Bone marrow aspirate smear. May-Grünwald-Giemsa/Pappenheim stain
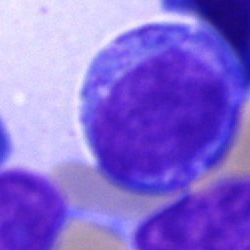
Classification = promyelocyte.